250 by 250 pixels · bone marrow smear · brightfield, 40× oil-immersion objective
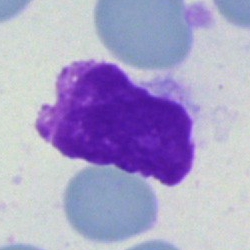

Specimen: bone marrow smear.
Morphological class: artifact.